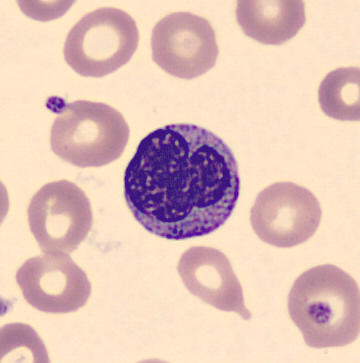 Morphological class — metamyelocyte.